Bone marrow aspirate smear — 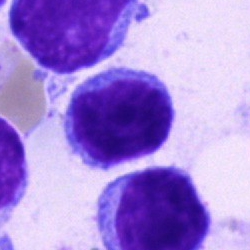

The classification is lymphocyte.